Bone marrow aspirate smear:
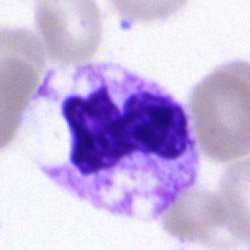 Morphology consistent with a neutrophil (segmented).